Field centered on one cell; bone marrow aspirate smear.
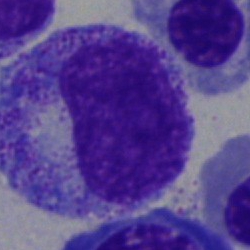 Specimen: bone marrow smear.
Classification: metamyelocyte.
Lineage: myeloid.